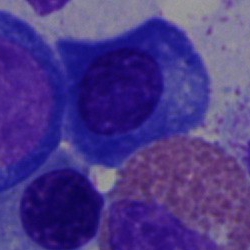 Specimen: bone marrow smear.
Cell type: plasmacyte.
Lineage: lymphoid.